Bone marrow smear — 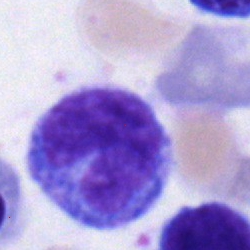

Specimen: bone marrow aspirate smear.
Cell type: monocyte.
Lineage: myeloid.